Bone marrow smear; MGG-stained — 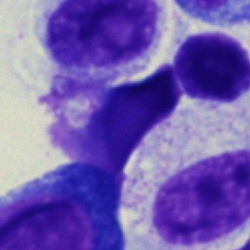
Morphology → unidentifiable cell.